Bone marrow smear: 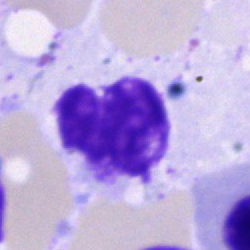
Cell type — artefact.